Bone marrow smear:
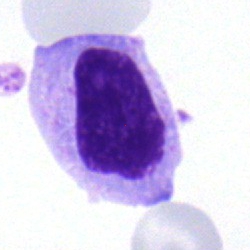
The cell shown is a lymphocyte.